Image size 250×250 · bone marrow smear:
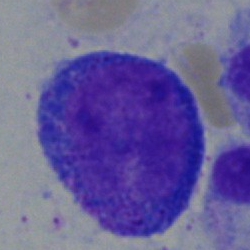 Impression — progranulocyte.